Cell of interest centered in the field · bone marrow smear:
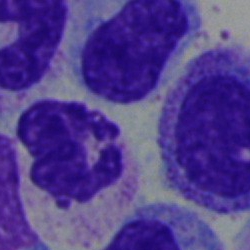

Classification = neutrophil (segmented).